Bone marrow smear.
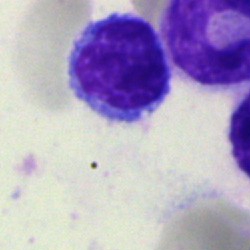Cell type — lymphocyte.